Bone marrow aspirate smear
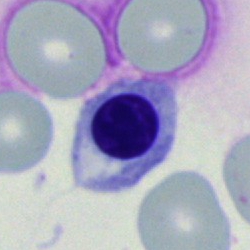{"cell_type": "nucleated red blood cell", "lineage": "erythroid"}